Bone marrow smear — 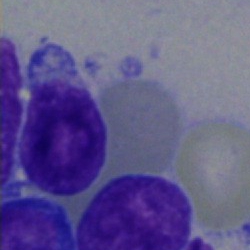

{"cell_type": "blast cell"}